Bone marrow smear
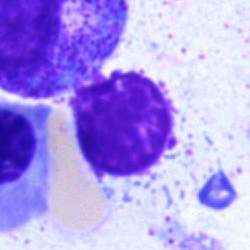

Q: What is shown here?
A: An artefact.